Cell of interest centered in the field. Bone marrow aspirate smear.
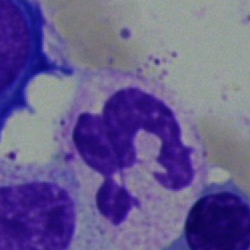
Q: Which cell type is shown here?
A: Neutrophil (segmented).